Cropped around one cell · bone marrow smear · brightfield microscopy, 40× oil immersion:
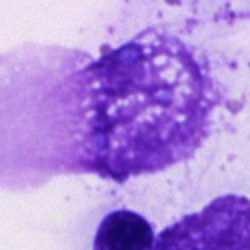 Q: What is shown here?
A: It is an artefact.